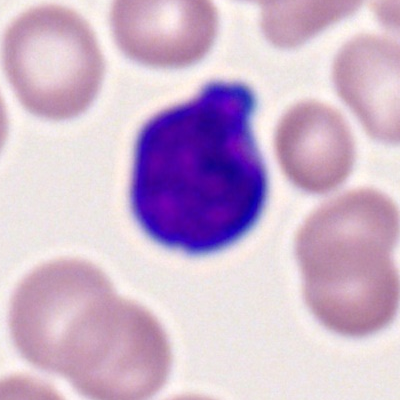

Impression → myeloblast.